Bone marrow aspirate smear:
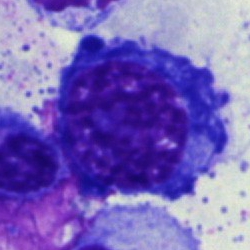An erythroblast.